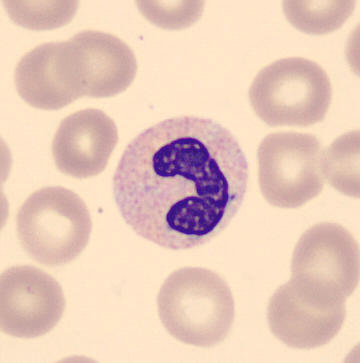 Preparation: Peripheral blood film. The classification is band neutrophil.